Bone marrow smear — 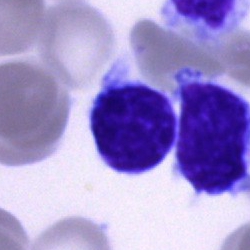 A lymphocyte.